250 by 250 pixels; bone marrow smear: 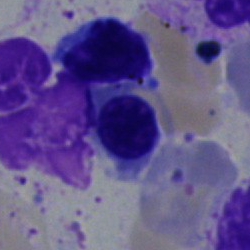

Cell type: normoblast.